Bone marrow smear; brightfield, 40× oil-immersion objective — 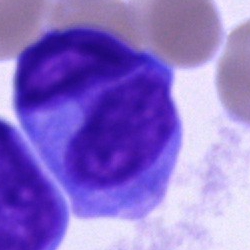
Impression → blast.